Bone marrow aspirate smear: 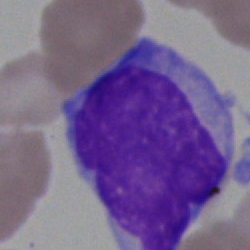

Classification — blast cell.